Image size 250×250. Cropped around one cell. Bone marrow smear:
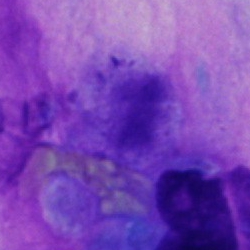 Morphology consistent with an artefact.